Peripheral blood smear.
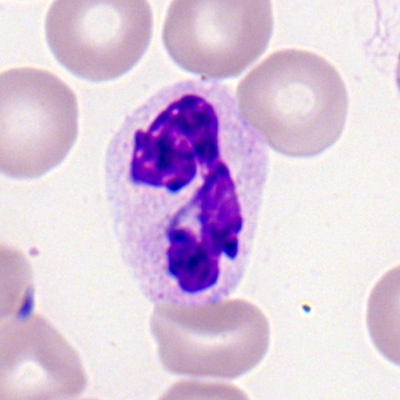Morphology consistent with a polymorphonuclear neutrophil.